Bone marrow smear
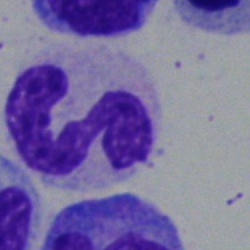The morphological class is band neutrophil.